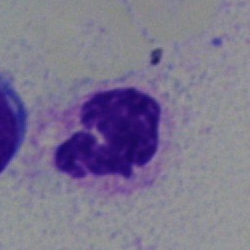Polymorphonuclear neutrophil.